250×250. Bone marrow aspirate smear.
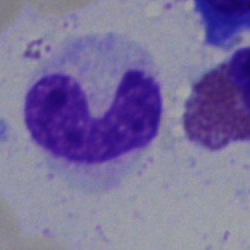 Specimen: bone marrow aspirate smear.
Morphological class: band neutrophil.
Lineage: myeloid.